Bone marrow smear · 40× objective, oil immersion:
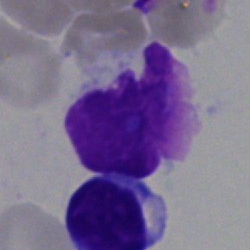 Cell — artifact.